Bone marrow aspirate smear:
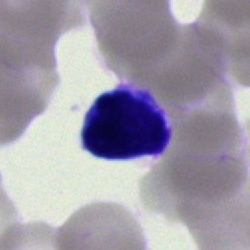

The morphological class is lymphocyte.